Bone marrow smear — 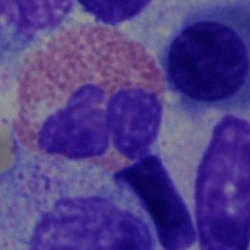

Showing an eosinophil.